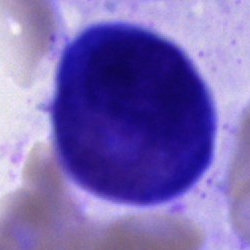
An eosinophil.